MGG-stained · bone marrow aspirate smear · 40× objective, oil immersion — 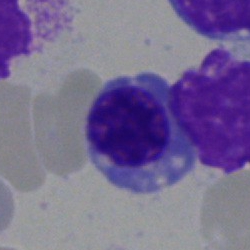 This is a normoblast.